Bone marrow aspirate smear · MGG-stained:
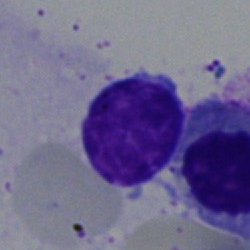

Cell: lymphocyte.